Bone marrow aspirate smear
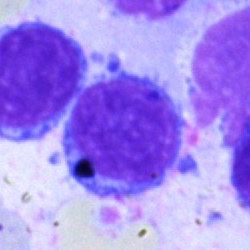
Cell type: lymphocyte.